Brightfield microscopy, 40× oil immersion; bone marrow smear:
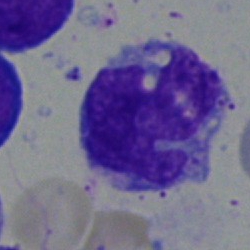 Classification — monocyte.